Bone marrow aspirate smear: 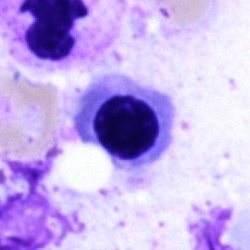Cell type — nucleated red cell.